Bone marrow aspirate smear: 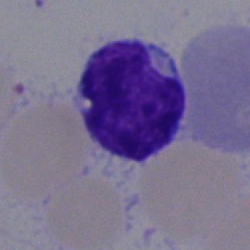
Specimen: bone marrow aspirate smear.
Cell type: lymphocyte.
Lineage: lymphoid.